Bone marrow aspirate smear:
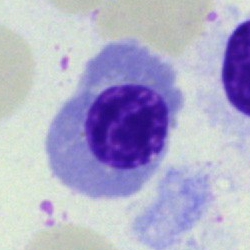 This is a nucleated red blood cell.